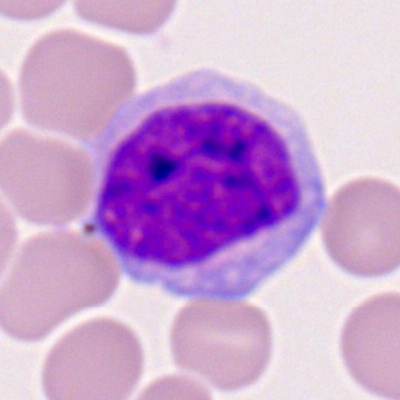
Morphology consistent with a monocyte.